Single-cell crop; bone marrow aspirate smear: 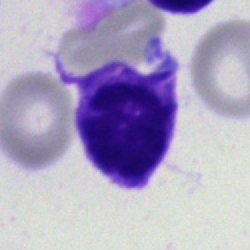
Morphology consistent with an artifact.